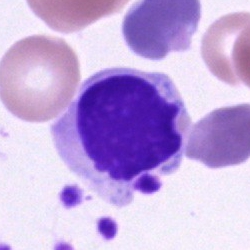 Specimen: bone marrow smear.
Cell: unidentifiable cell.